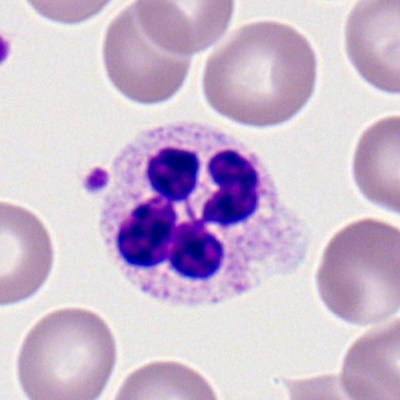

Polymorphonuclear neutrophil.